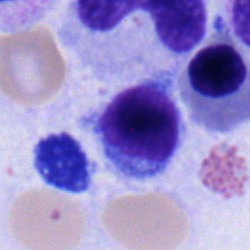

Specimen: bone marrow smear.
Morphological class: band-form neutrophil.
Lineage: myeloid.